Bone marrow aspirate smear. 250 by 250 pixels — 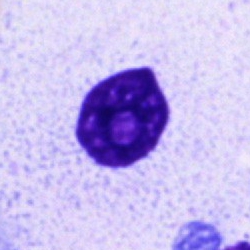
Q: What type of cell is this?
A: A lymphocyte.